May-Grünwald-Giemsa/Pappenheim stain. Bone marrow aspirate smear. Brightfield microscopy, 40× oil immersion: 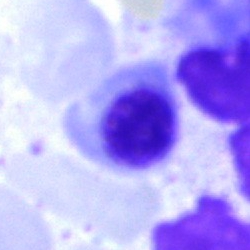Cell type: artifact.